Peripheral blood film · 400 by 400 pixels.
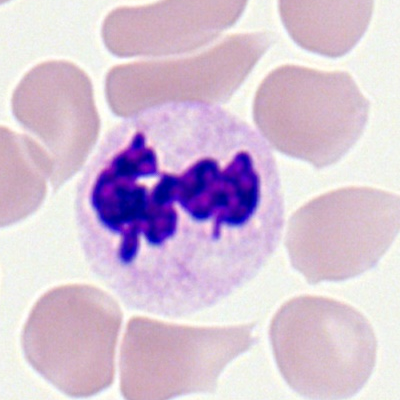Specimen: peripheral blood film.
Morphological class: neutrophil (segmented).